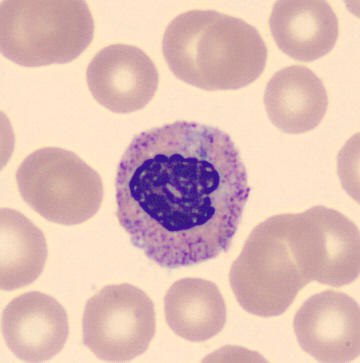 Preparation: Peripheral blood film. Cell of interest centered in the field.
Cell at the center identified as a metamyelocyte.